40× objective, oil immersion · bone marrow smear — 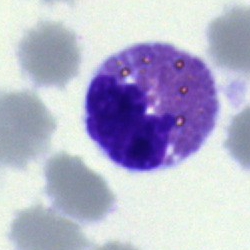

Q: What is the morphological classification of this cell?
A: Eosinophilic granulocyte.